Bone marrow smear · 40× objective, oil immersion: 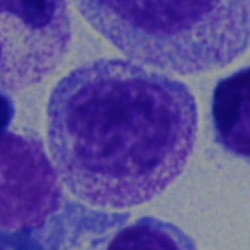 A myelocyte.